Bone marrow smear · image size 250×250 — 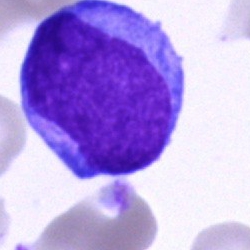
Morphological class: blast cell.